Peripheral blood smear · Romanowsky stain · 100× objective, oil immersion: 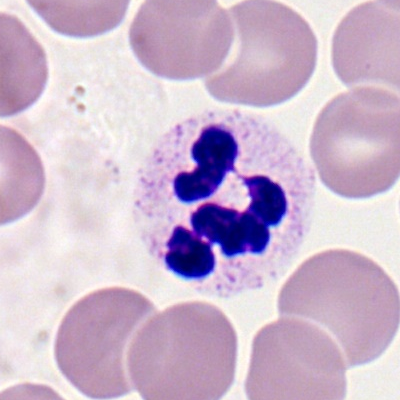

Showing a polymorphonuclear neutrophil.